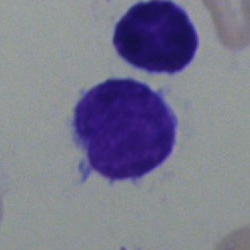

Morphology consistent with a lymphocyte.